Bone marrow smear:
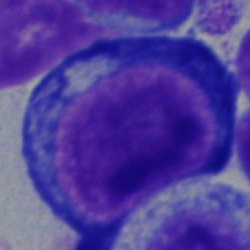

Cell = proerythroblast.